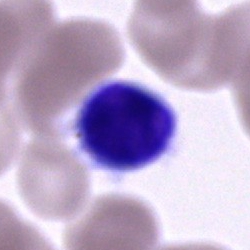 The cell type is lymphocyte.